May-Grünwald-Giemsa/Pappenheim stain · bone marrow aspirate smear: 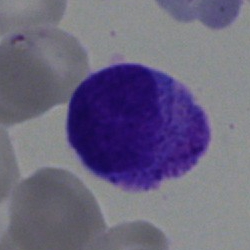

Showing a blast cell.